Bone marrow aspirate smear · image size 250×250 — 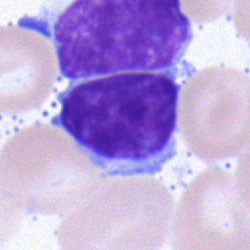
Morphology consistent with a lymphocyte.